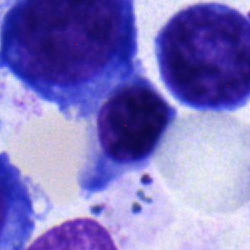
Q: What is shown here?
A: It is a nucleated red blood cell.